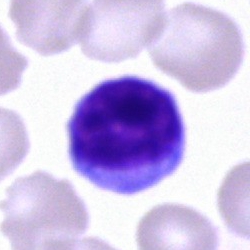 Morphology — lymphocyte.